Bone marrow smear:
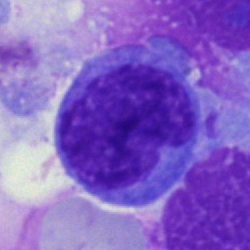 Monocyte.